Bone marrow aspirate smear: 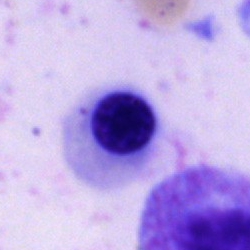

Classification = normoblast.